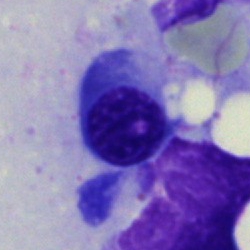
Single-cell crop from a bone marrow smear: nucleated red blood cell.